Bone marrow aspirate smear
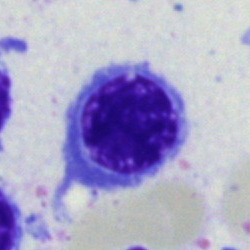This is an erythroblast.